Bone marrow aspirate smear.
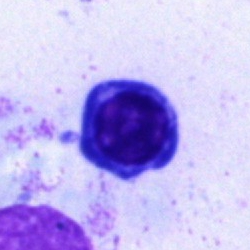 Specimen: bone marrow aspirate smear.
Cell type: nucleated red cell.
Lineage: erythroid.